400 by 400 pixels · peripheral blood film:
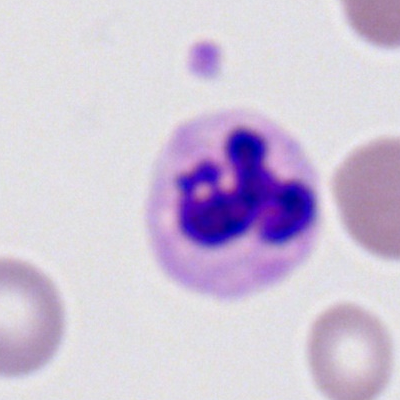

Showing a neutrophil (segmented).